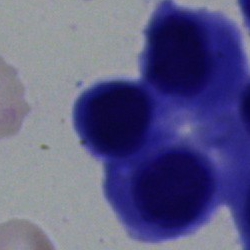Morphology — erythroblast.